Bone marrow smear.
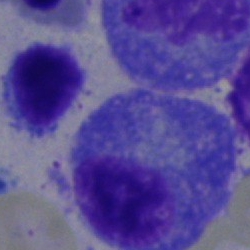 This is a plasmacyte.